Bone marrow aspirate smear:
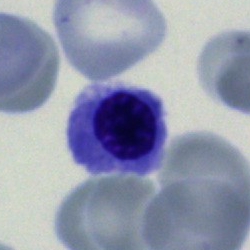Morphological class = nucleated red blood cell.